Bone marrow aspirate smear.
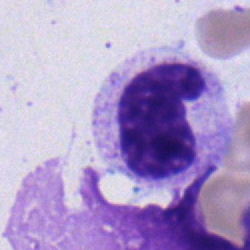Cell at the center identified as a band-form neutrophil.